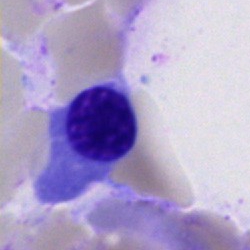
A nucleated red blood cell on a bone marrow smear.